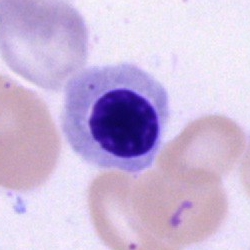
Single-cell crop from a bone marrow smear: nucleated red cell.